Bone marrow smear — 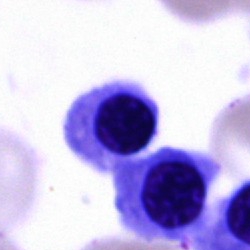

The cell shown is a normoblast.